Brightfield microscopy, 40× oil immersion. Bone marrow smear. 250 by 250 pixels: 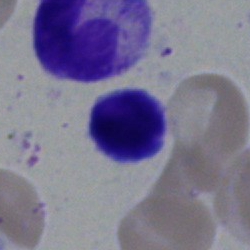Specimen: bone marrow smear.
Classification: lymphocyte.
Lineage: lymphoid.